Bone marrow smear
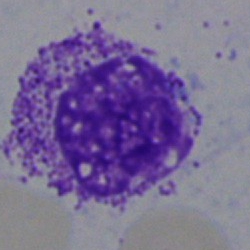
Q: What type of cell is this?
A: A myelocyte.